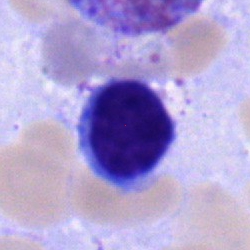

Morphological class — lymphocyte.